Bone marrow smear:
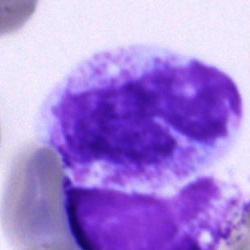
Specimen: bone marrow aspirate smear.
Classification: segmented neutrophil.